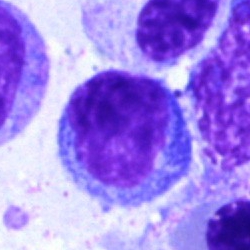 The cell is lymphocyte.